Bone marrow aspirate smear — 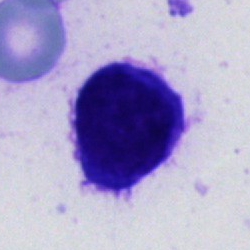Cell type = unidentifiable cell.